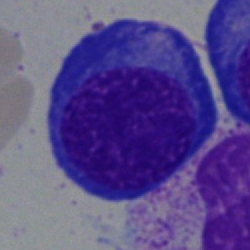

Cell — nucleated red blood cell.